Bone marrow smear; May-Grünwald-Giemsa/Pappenheim stain
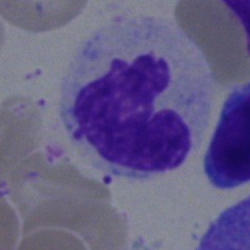
Showing a polymorphonuclear neutrophil.